Bone marrow smear:
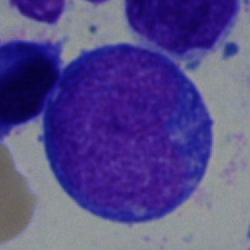Specimen: bone marrow aspirate smear.
Cell: blast.